Bone marrow aspirate smear. May-Grünwald-Giemsa/Pappenheim stain:
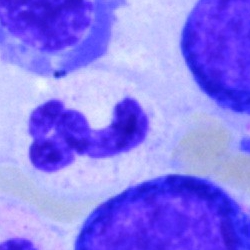 Q: What cell is this?
A: This is a neutrophil (segmented).